Cropped around one cell · bone marrow aspirate smear.
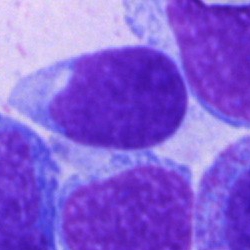
A blast cell.